250 by 250 pixels. Bone marrow smear. Pappenheim-stained:
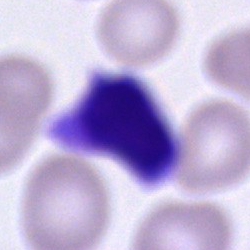 Cell — unidentifiable cell.